Peripheral blood smear; field centered on one cell; 100× oil immersion: 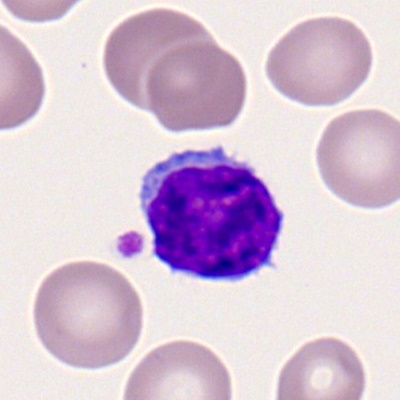

Morphology → typical lymphocyte.